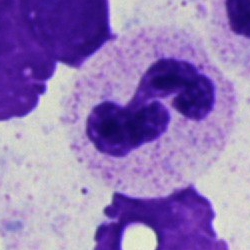Morphology — segmented neutrophil.